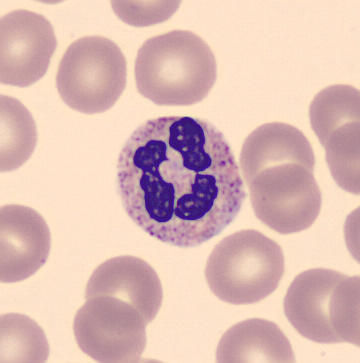Cell at the center identified as a neutrophil (segmented).